Bone marrow smear — 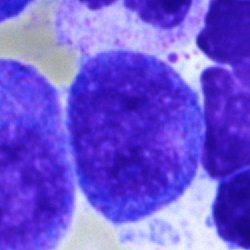 Specimen: bone marrow smear.
Cell: proerythroblast.
Lineage: erythroid.